Bone marrow aspirate smear.
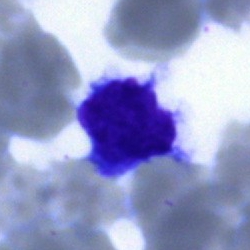

Cell: lymphocyte.